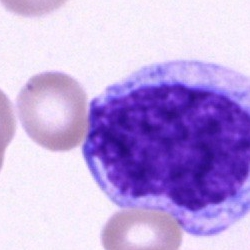 Specimen: bone marrow smear.
Classification: unidentifiable cell.